Peripheral blood film; May Grünwald-Giemsa stain.
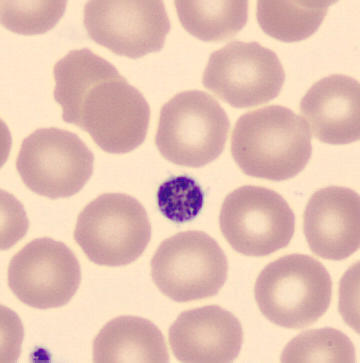

Morphology — thrombocyte.